Peripheral blood film: 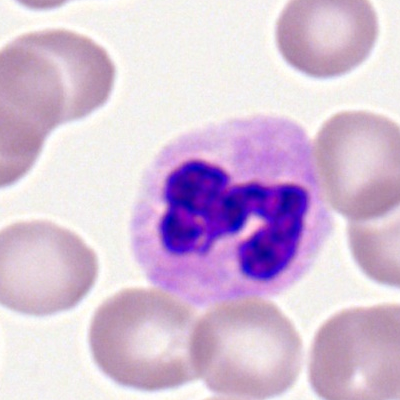Morphology — polymorphonuclear neutrophil.